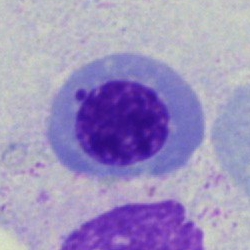Classification: erythroblast.